Bone marrow aspirate smear. 250 by 250 pixels. Brightfield microscopy, 40× oil immersion: 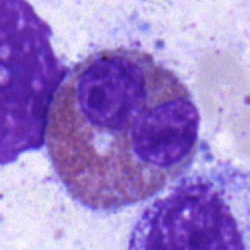
Eosinophil.